Bone marrow aspirate smear. 250×250 px.
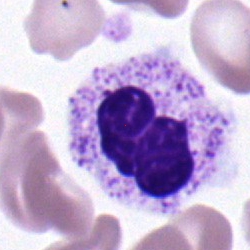
Specimen: bone marrow smear.
Morphological class: polymorphonuclear neutrophil.